Bone marrow aspirate smear
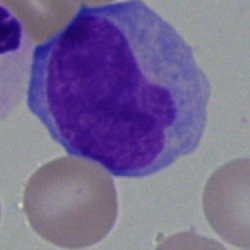Specimen: bone marrow aspirate smear.
Classification: monocyte.
Lineage: myeloid.